Bone marrow aspirate smear: 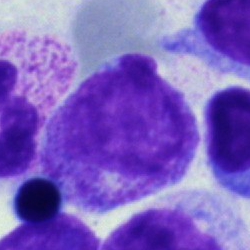 Specimen: bone marrow aspirate smear.
Cell type: myelocyte.
Lineage: myeloid.